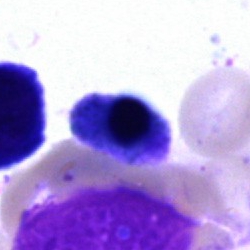 Showing a nucleated red cell.